Bone marrow aspirate smear. Field centered on one cell.
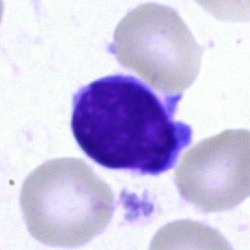

Q: What is shown here?
A: This is a lymphocyte.